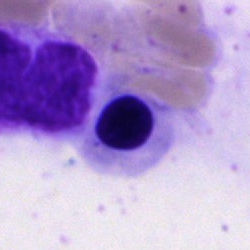

Morphology → normoblast.